Field centered on one cell; bone marrow smear.
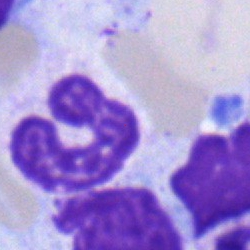 Impression → polymorphonuclear neutrophil.